Bone marrow smear. May-Grünwald-Giemsa/Pappenheim stain: 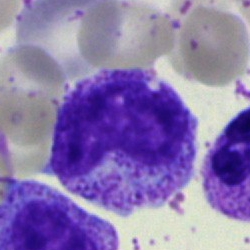 The cell type is metamyelocyte.